Bone marrow smear: 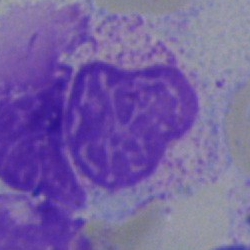 Impression — artifact.